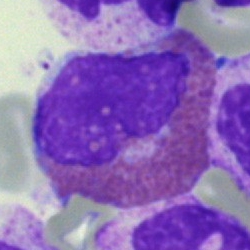 Cell type — eosinophilic granulocyte.